Bone marrow smear:
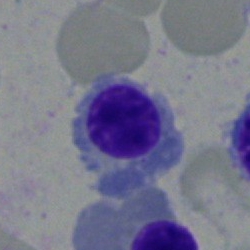

Specimen: bone marrow aspirate smear.
Classification: nucleated red blood cell.
Lineage: erythroid.